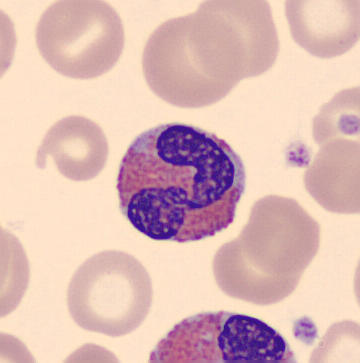

Showing an eosinophilic granulocyte.

Peripheral blood film; CellaVision DM96 digital cell image.